Cell of interest centered in the field; 250 by 250 pixels; bone marrow aspirate smear — 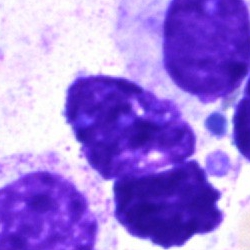
An artefact.